400×400 · peripheral blood film.
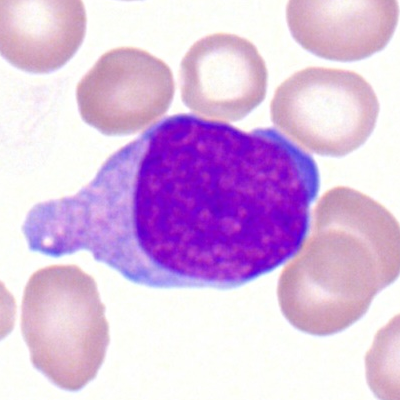

Myeloid blast.